Peripheral blood film
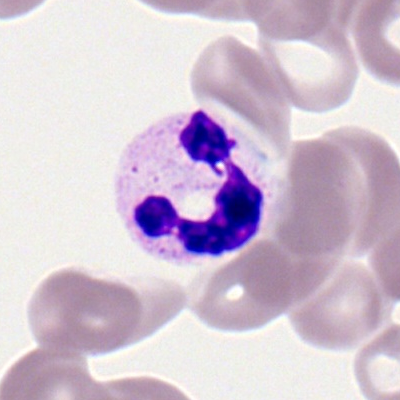
Segmented neutrophil.